Bone marrow smear
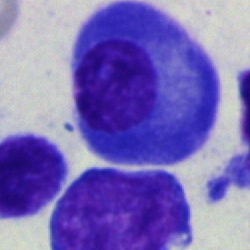

This is a plasma cell.